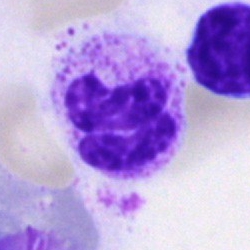Polymorphonuclear neutrophil.